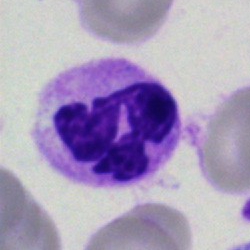
Bone marrow aspirate smear, cell at the center — polymorphonuclear neutrophil.